Bone marrow smear. Single-cell crop
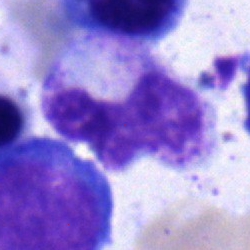Classification: band neutrophil.